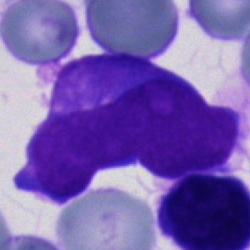Cell type = blast cell.